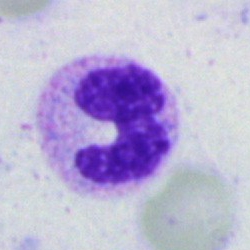
Specimen: bone marrow smear.
Cell type: neutrophil (segmented).
Lineage: myeloid.